Bone marrow smear. Pappenheim-stained. Cell of interest centered in the field:
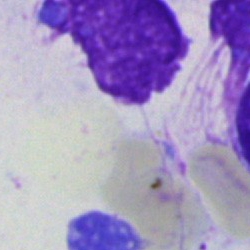
Cell at the center identified as an artefact.